Peripheral blood film — 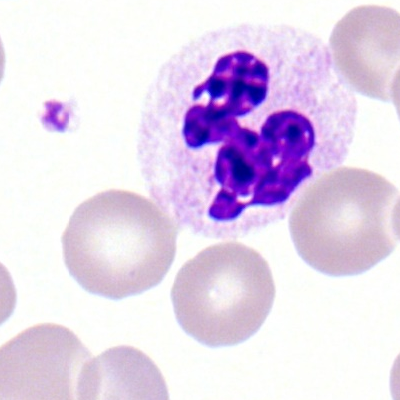

Cell at the center identified as a segmented neutrophil.